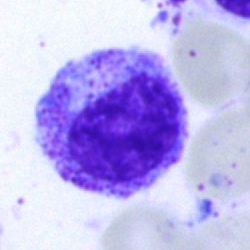 Impression → myelocyte.